Bone marrow aspirate smear · brightfield, 40× oil-immersion objective
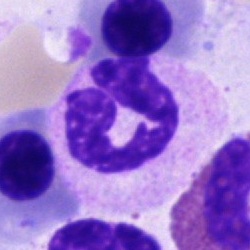 Specimen: bone marrow smear.
Cell type: neutrophil (segmented).